Bone marrow aspirate smear; 40× oil immersion; May-Grünwald-Giemsa/Pappenheim stain: 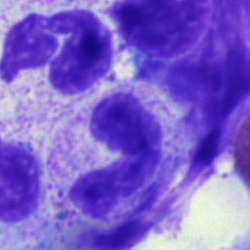

The morphological class is neutrophil (band).